40× oil immersion. Bone marrow smear:
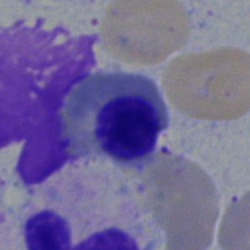 Specimen: bone marrow aspirate smear.
Morphological class: nucleated red cell.
Lineage: erythroid.